Romanowsky-type stain. 100× objective, oil immersion. Peripheral blood film: 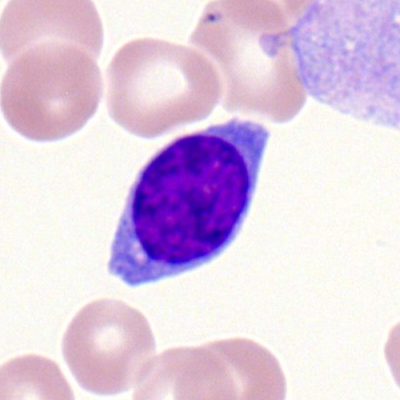 Q: What is shown here?
A: Lymphocyte.